Bone marrow smear — 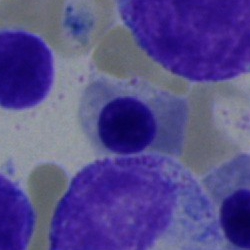 The cell shown is an erythroblast.